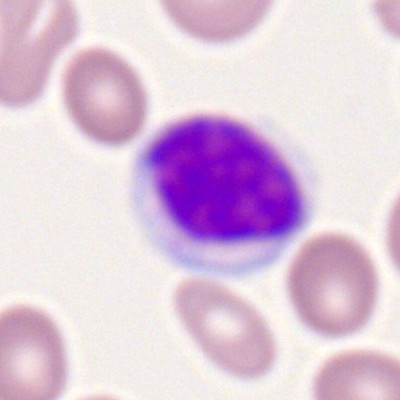

The cell is typical lymphocyte.